Bone marrow aspirate smear · 250 by 250 pixels.
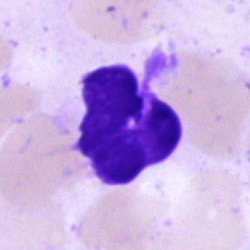 Specimen: bone marrow smear.
Morphological class: artifact.